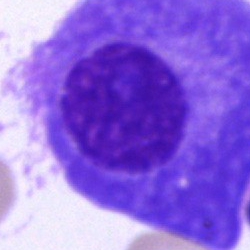

Q: What is the morphological classification of this cell?
A: This is a plasmacyte.